Bone marrow aspirate smear. 250 by 250 pixels. Field centered on one cell:
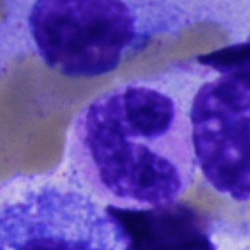
Q: Which cell type is shown here?
A: It is a neutrophil (segmented).